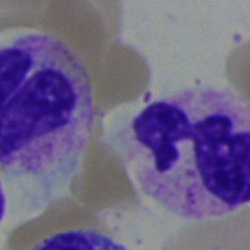
Cell = segmented neutrophil.